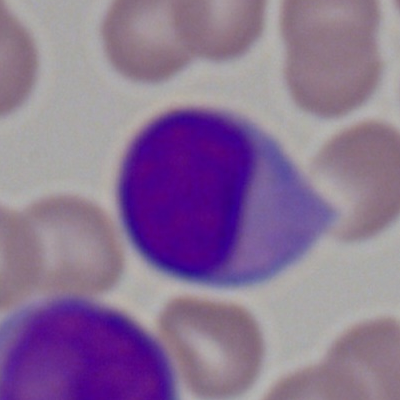The cell type is myeloblast.